MGG-stained · bone marrow smear:
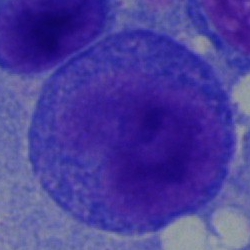
Progranulocyte.